Bone marrow smear: 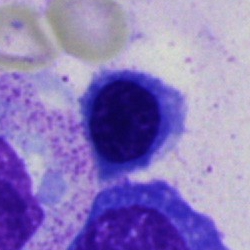Q: Which cell type is shown here?
A: A nucleated red cell.